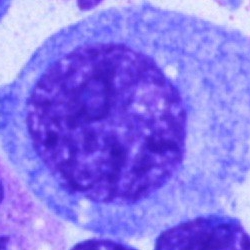
Cell = promyelocyte.